Bone marrow smear
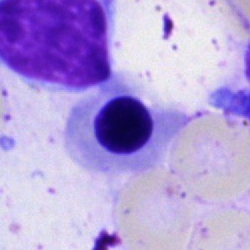 The classification is nucleated red blood cell.